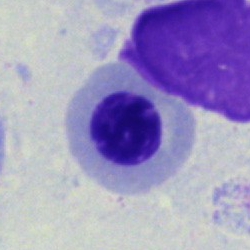Morphological class = nucleated red blood cell.